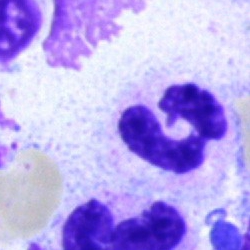Q: What is shown here?
A: This is a segmented neutrophil.